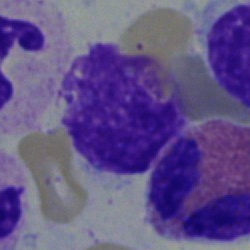

Q: What is the morphological classification of this cell?
A: This is an eosinophilic granulocyte.